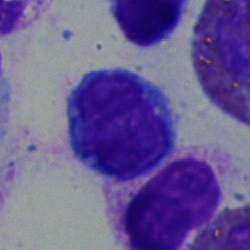Q: What type of cell is this?
A: This is a lymphocyte.